Brightfield microscopy, 40× oil immersion · bone marrow smear
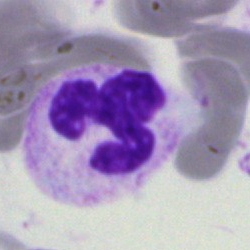
Classification = polymorphonuclear neutrophil.